Peripheral blood smear; 100× oil immersion:
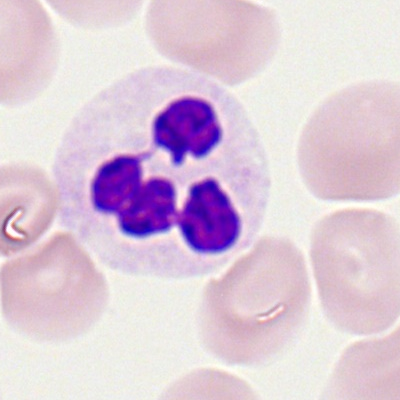Classification = neutrophil (segmented).